250 by 250 pixels. Bone marrow aspirate smear
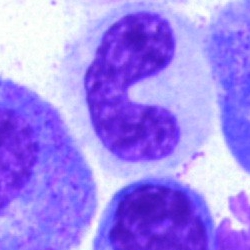This is a stab cell.